Bone marrow aspirate smear
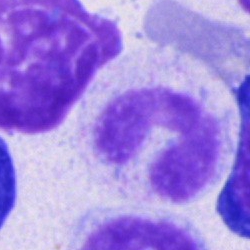Cell — band neutrophil.